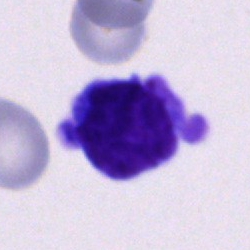
Q: Identify the cell.
A: A blast.